Bone marrow smear: 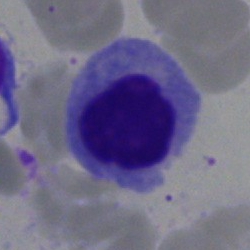Morphology consistent with a nucleated red cell.